Bone marrow smear; Pappenheim-stained
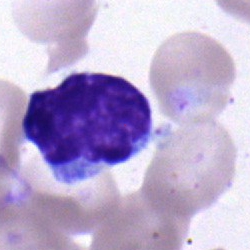
Morphology → lymphocyte.